Cell of interest centered in the field · bone marrow smear:
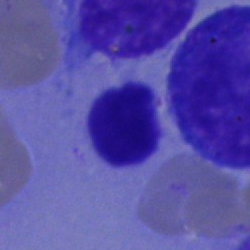

{"cell_type": "lymphocyte", "lineage": "lymphoid"}